Field centered on one cell · bone marrow smear.
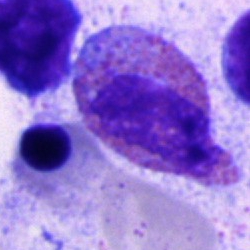Q: Identify the cell.
A: It is an eosinophilic granulocyte.